40× oil immersion. Bone marrow smear. May-Grünwald-Giemsa/Pappenheim stain.
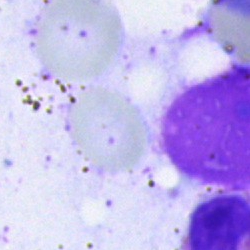The cell type is artifact.